Bone marrow smear.
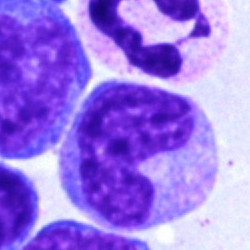

This is a monocyte.